Bone marrow aspirate smear: 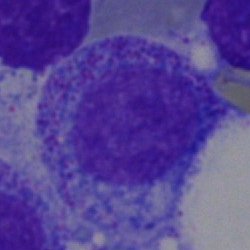

This is a progranulocyte.